Peripheral blood smear; 360×363 px:
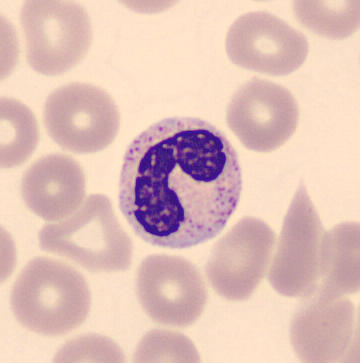Showing a band neutrophil.